Bone marrow smear — 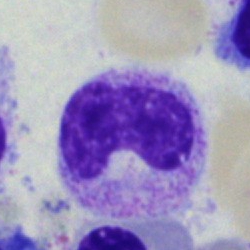 Showing a metamyelocyte.